Bone marrow aspirate smear.
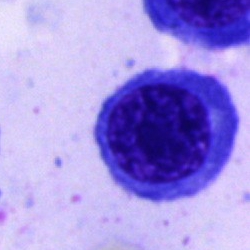 Nucleated red cell.